Bone marrow aspirate smear.
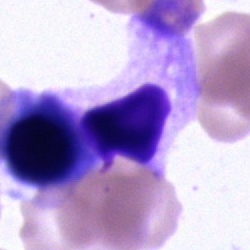
Classification — unidentifiable cell.